Image size 250×250 · bone marrow aspirate smear: 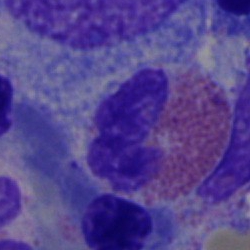 {"cell_type": "eosinophilic granulocyte", "lineage": "myeloid"}